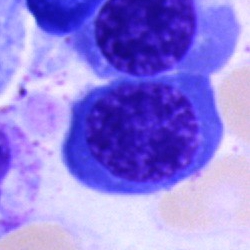Specimen: bone marrow aspirate smear.
Classification: erythroblast.
Lineage: erythroid.